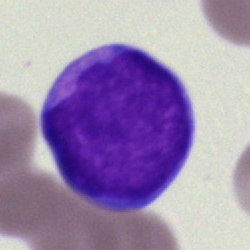
Morphological class — blast.